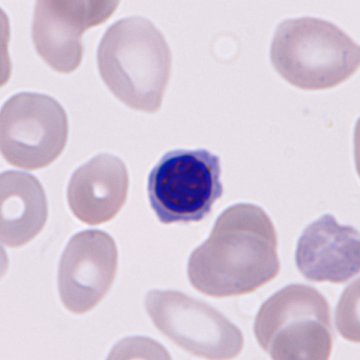
Q: What is the morphological classification of this cell?
A: A nucleated red cell.